Bone marrow smear — 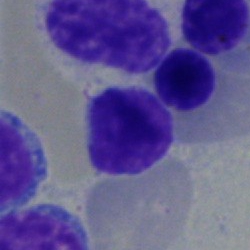Lymphocyte.